May-Grünwald-Giemsa stain. 250×250 px. Bone marrow smear
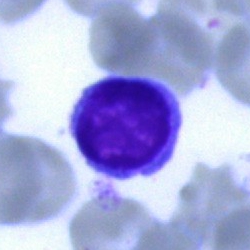
The cell shown is a lymphocyte.